Peripheral blood smear:
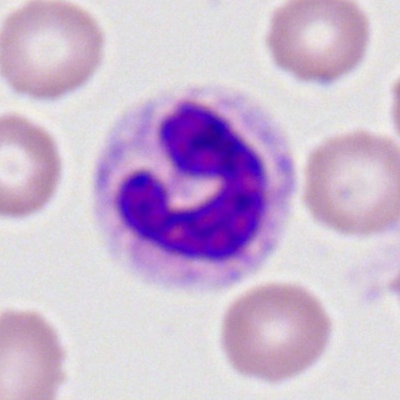 The morphological class is neutrophil (segmented).